Bone marrow smear — 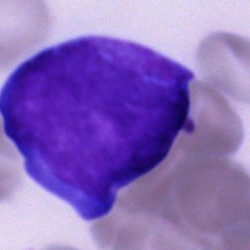

Q: What is shown here?
A: This is a blast.